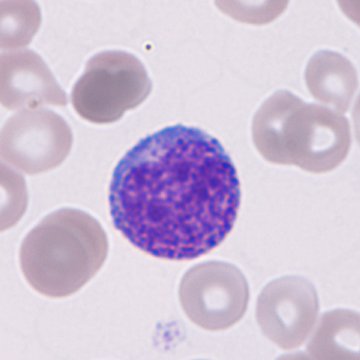

Peripheral blood smear. Classification — granulocyte precursor.